Image size 250×250. Bone marrow aspirate smear.
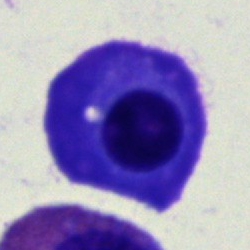 Cell type: plasma cell.